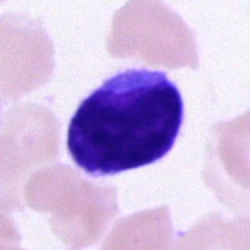

Cell: lymphocyte.